Bone marrow smear. Cell of interest centered in the field:
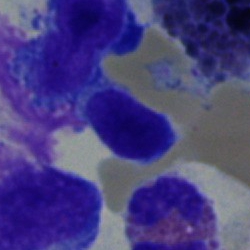 {"cell_type": "lymphocyte"}